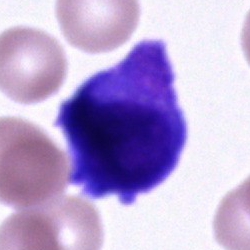Impression — unidentifiable cell.